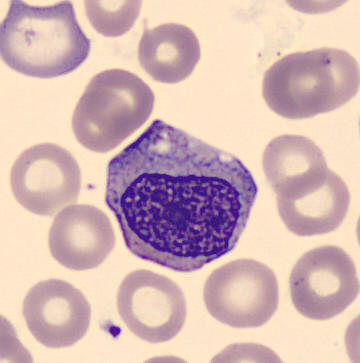 This is a myelocyte.

Acquisition: Peripheral blood film; field centered on one cell.